Bone marrow smear — 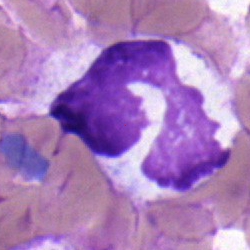 Classification: segmented neutrophil.